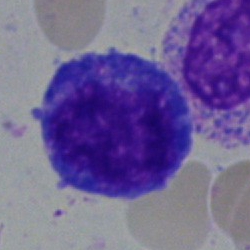

The cell type is promyelocyte.